250×250 · bone marrow smear · brightfield microscopy, 40× oil immersion.
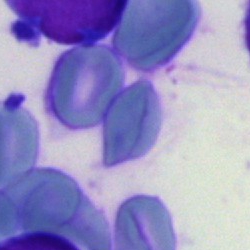

Morphology → other cell.